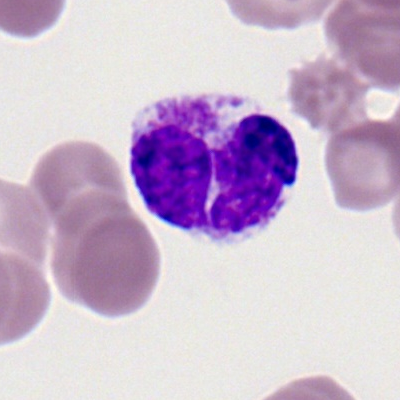

Specimen: peripheral blood smear.
Classification: eosinophil.
Lineage: myeloid.